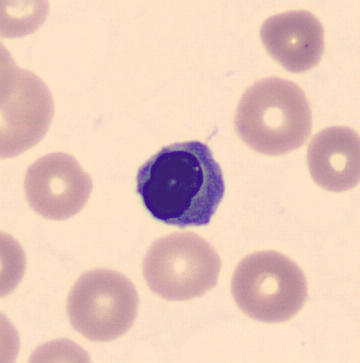Image: MGG-stained. Peripheral blood smear.
Impression → nucleated red cell.